Cropped around one cell; MGG-stained; bone marrow aspirate smear — 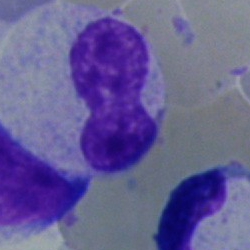
Specimen: bone marrow smear.
Cell type: band neutrophil.
Lineage: myeloid.